Cropped around one cell; bone marrow aspirate smear — 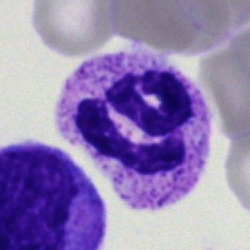The classification is neutrophil (segmented).